Bone marrow aspirate smear:
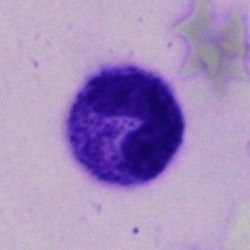
Specimen: bone marrow smear.
Cell type: neutrophil (band).
Lineage: myeloid.